Bone marrow smear; brightfield microscopy, 40× oil immersion.
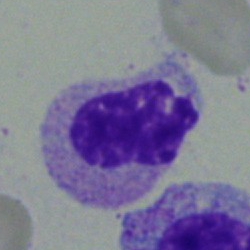

Morphology — polymorphonuclear neutrophil.